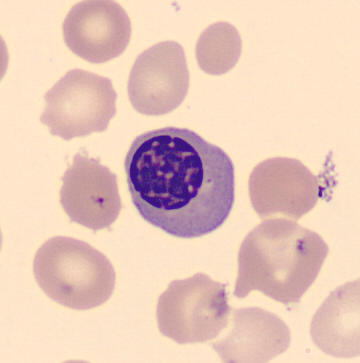 Image: CellaVision DM96 digital cell image. Peripheral blood film. Nucleated red cell.